Peripheral blood film — 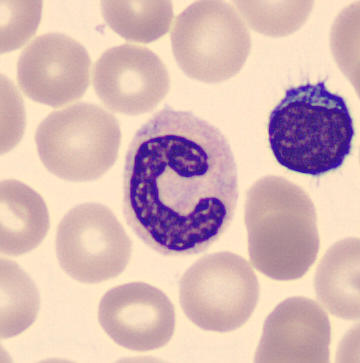Morphology — stab cell.